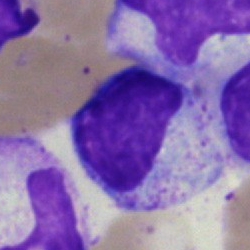

This is a myelocyte.